Bone marrow aspirate smear — 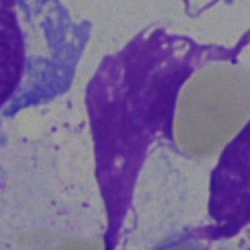 Q: What is shown here?
A: This is an artefact.